Bone marrow aspirate smear: 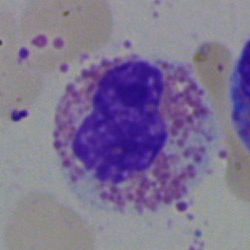

This is an eosinophilic granulocyte.